Field centered on one cell; 40× oil immersion; bone marrow smear
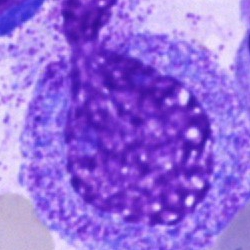The cell shown is a promyelocyte.